Peripheral blood film:
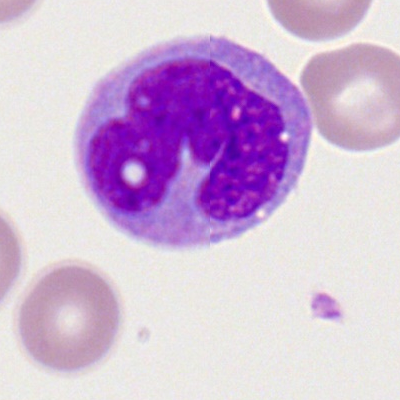

Morphological class = monocyte.